40× objective, oil immersion; single-cell crop; bone marrow aspirate smear
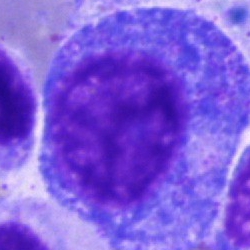Cell type — progranulocyte.